Bone marrow aspirate smear
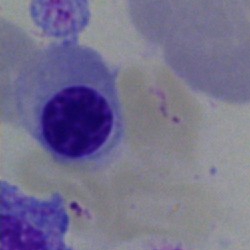Q: What is shown here?
A: This is a nucleated red cell.